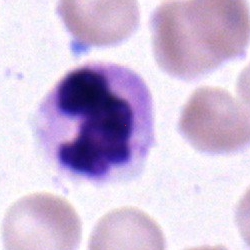Q: What cell is this?
A: It is a segmented neutrophil.